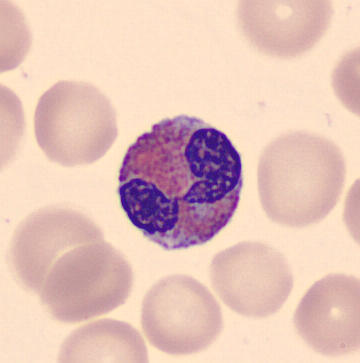

Peripheral blood smear.
The cell shown is an eosinophilic granulocyte.